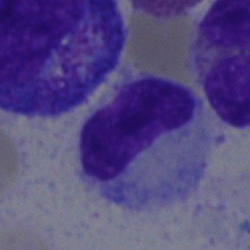 Cell: stab cell.